Bone marrow smear — 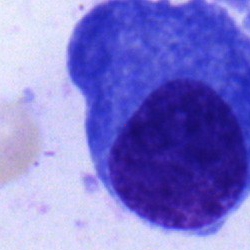
Morphological class — plasma cell.